Bone marrow smear · 40× objective, oil immersion:
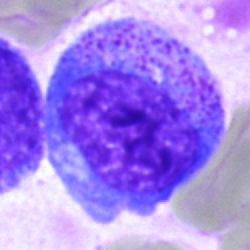Cell at the center identified as a progranulocyte.